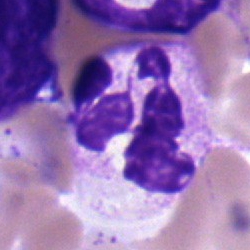

Impression → neutrophil (segmented).